Field centered on one cell. Bone marrow aspirate smear
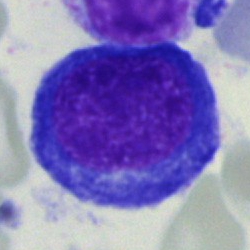

Cell type — nucleated red cell.